Bone marrow smear: 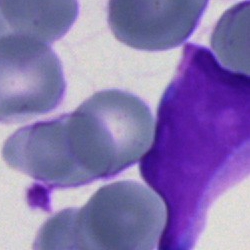 A blast.